250×250 px · bone marrow aspirate smear.
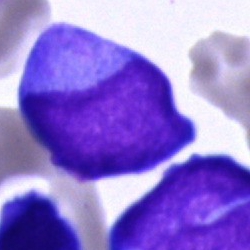
Cell type: blast.